Bone marrow smear · single-cell crop.
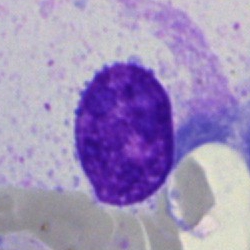
Cell at the center identified as an artefact.